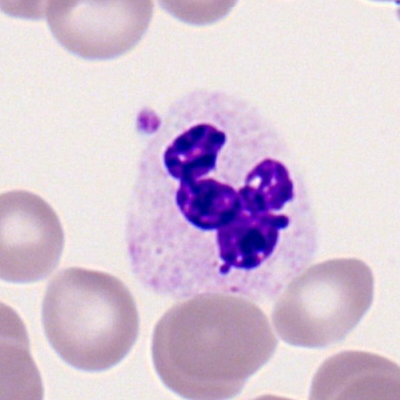

Q: What cell is this?
A: A segmented neutrophil.